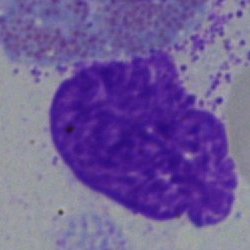
Morphological class: monocyte.